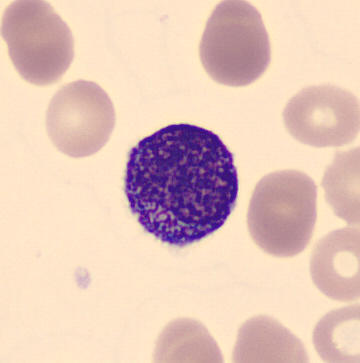

Specimen: peripheral blood film.
Morphological class: myelocyte.
Lineage: myeloid.